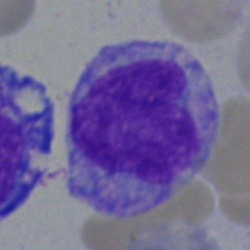 Q: Which cell type is shown here?
A: A monocyte.